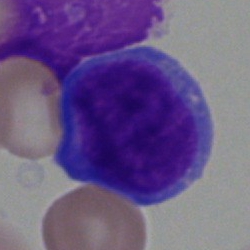 Showing a proerythroblast.